Bone marrow aspirate smear: 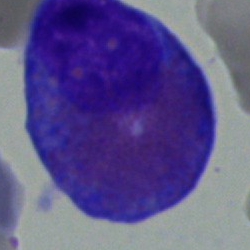 The cell shown is an eosinophil.